Bone marrow aspirate smear.
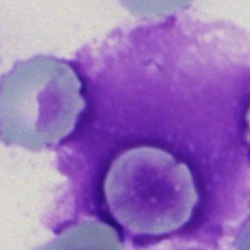

Showing an artifact.